40× oil immersion; bone marrow aspirate smear; 250×250
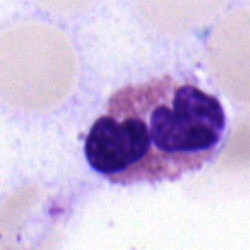Specimen: bone marrow smear.
Classification: eosinophil.